Bone marrow smear
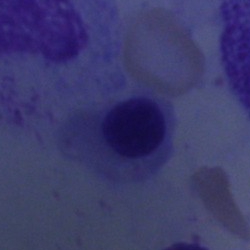 Nucleated red blood cell.